250×250. Bone marrow smear:
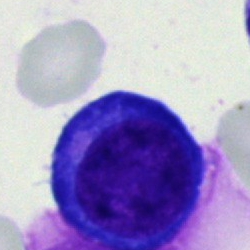
Morphology consistent with an artifact.